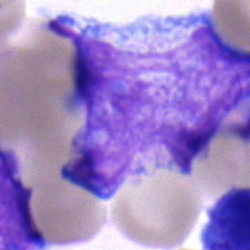

Impression — blast cell.